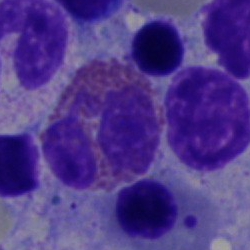 Specimen: bone marrow smear.
Cell type: eosinophilic granulocyte.
Lineage: myeloid.